Image size 250×250; bone marrow aspirate smear
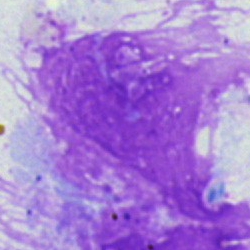 Q: What is shown here?
A: An artefact.